Bone marrow aspirate smear · May-Grünwald-Giemsa stain · 250×250 — 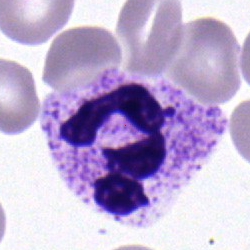{"cell_type": "neutrophil (segmented)", "lineage": "myeloid"}